Bone marrow aspirate smear
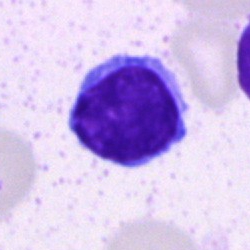The classification is lymphocyte.